Bone marrow aspirate smear
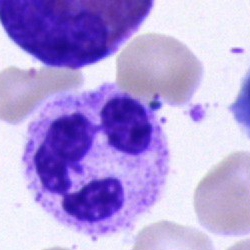

Q: What cell is this?
A: This is a neutrophil (segmented).